Bone marrow aspirate smear:
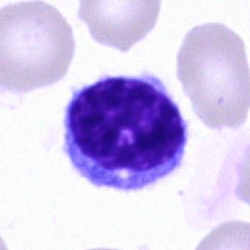
{"cell_type": "lymphocyte"}